Bone marrow aspirate smear — 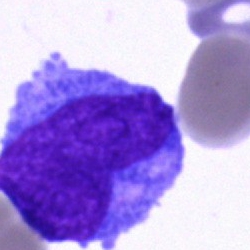
Morphology → blast.